Bone marrow aspirate smear: 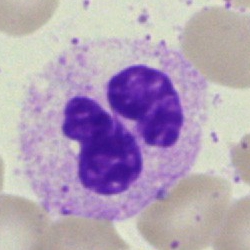

A neutrophil (segmented).